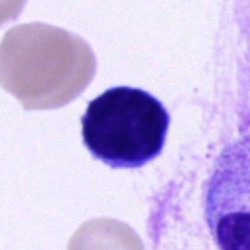

Specimen: bone marrow smear.
Cell type: lymphocyte.
Lineage: lymphoid.